Peripheral blood film.
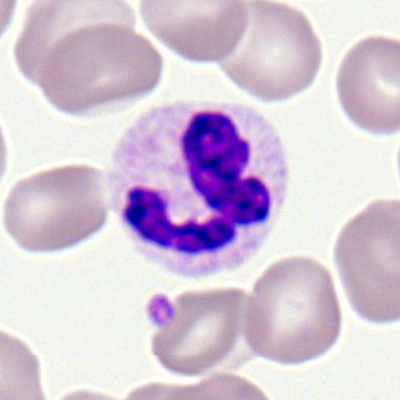Showing a neutrophil (segmented).